Bone marrow aspirate smear — 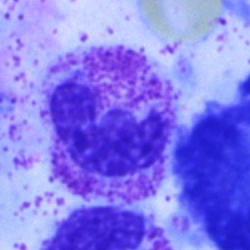

Neutrophil (segmented).